Bone marrow smear — 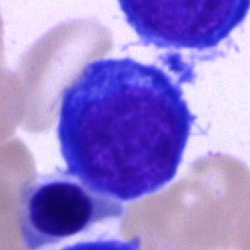Specimen: bone marrow aspirate smear.
Cell: nucleated red blood cell.
Lineage: erythroid.